Bone marrow aspirate smear: 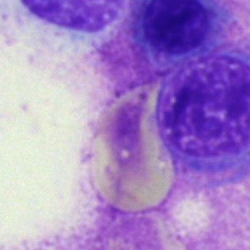Cell at the center identified as an artifact.